Peripheral blood film; 100× oil immersion, 14.14 px/µm:
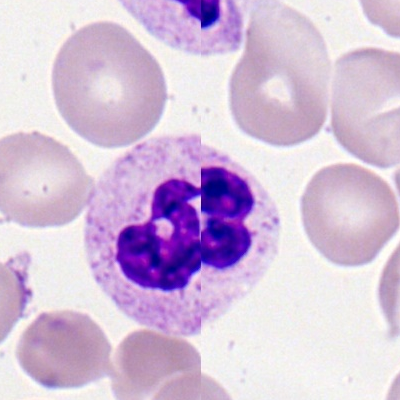

Specimen: peripheral blood film.
Classification: polymorphonuclear neutrophil.